Peripheral blood smear.
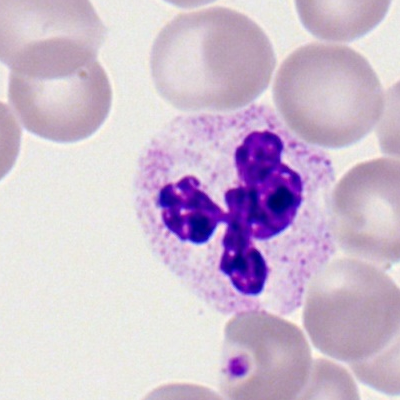

{"cell_type": "polymorphonuclear neutrophil", "lineage": "myeloid"}